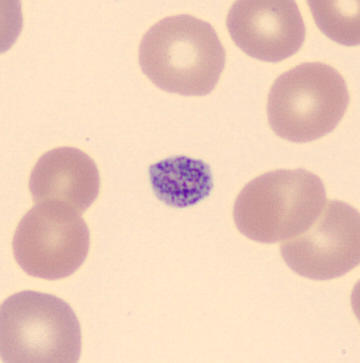 A platelet (thrombocyte). Preparation: Peripheral blood film.